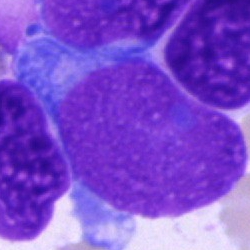

Cell at the center identified as a blast.